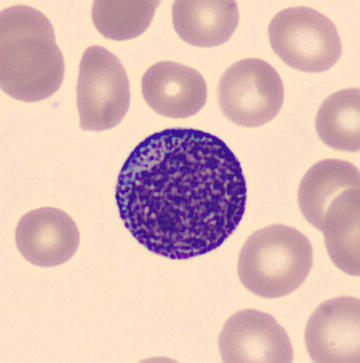

Morphological class — promyelocyte.